Bone marrow smear
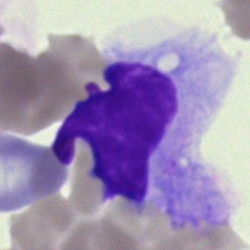Cell = artifact.